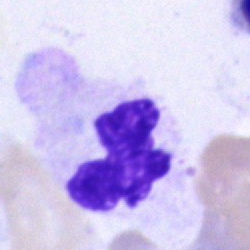
Bone marrow smear showing a segmented neutrophil.